Bone marrow aspirate smear: 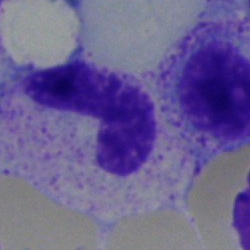Classification — band-form neutrophil.